40× objective, oil immersion · bone marrow aspirate smear: 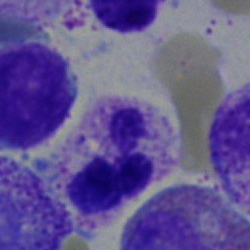Q: What type of cell is this?
A: A neutrophil (segmented).